Bone marrow aspirate smear · 250 by 250 pixels · brightfield microscopy, 40× oil immersion: 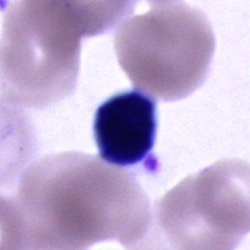

Specimen: bone marrow smear.
Classification: unidentifiable cell.